Bone marrow aspirate smear — 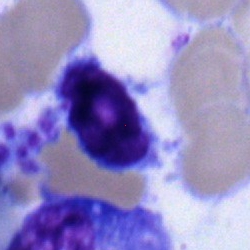The cell type is lymphocyte.